Romanowsky-type stain. Peripheral blood smear.
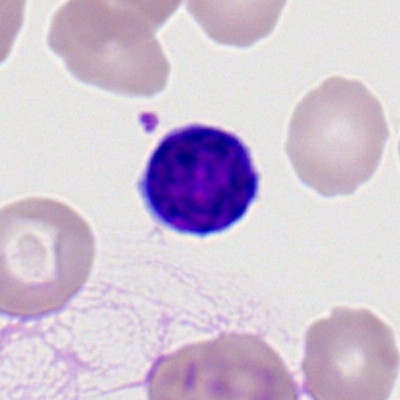 Impression → typical lymphocyte.